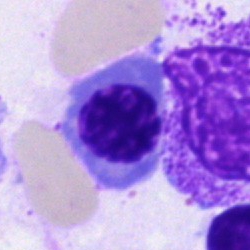
A normoblast on a bone marrow smear.